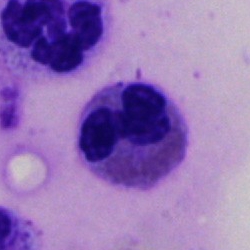 Morphology → eosinophil.